Bone marrow aspirate smear; May-Grünwald-Giemsa/Pappenheim stain; 40× oil immersion: 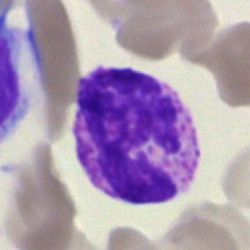 The cell shown is a basophil.